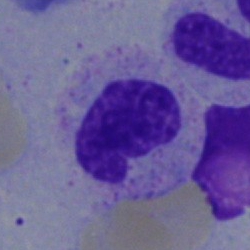
Q: Which cell type is shown here?
A: It is a band-form neutrophil.